Bone marrow aspirate smear:
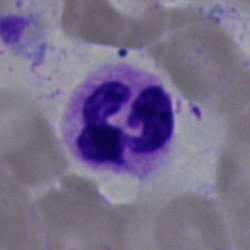
Cell at the center identified as a polymorphonuclear neutrophil.